Bone marrow smear
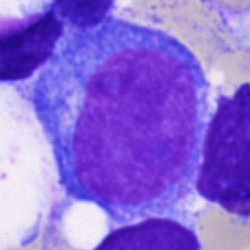The cell shown is a blast.